Bone marrow smear. Field centered on one cell. Brightfield microscopy, 40× oil immersion.
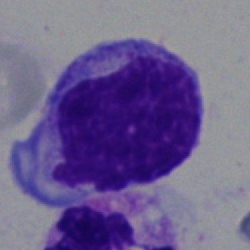

Cell: blast.